Peripheral blood smear. Romanowsky stain
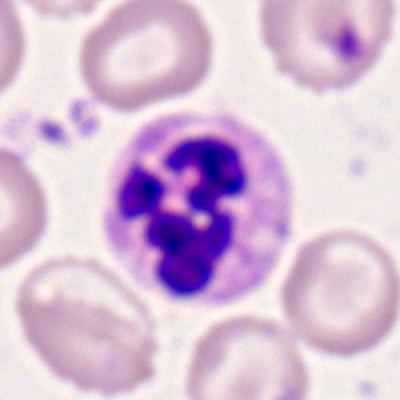 Cell at the center identified as a segmented neutrophil.